Bone marrow aspirate smear.
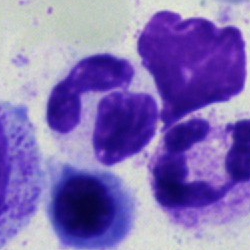Q: Which cell type is shown here?
A: This is a segmented neutrophil.